Bone marrow aspirate smear · cell of interest centered in the field:
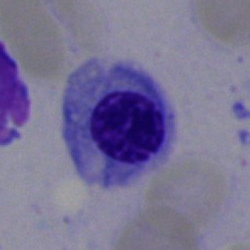
{"cell_type": "nucleated red cell"}